Bone marrow smear — 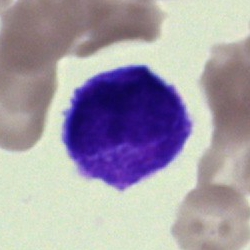
Morphology — blast.